Peripheral blood film — 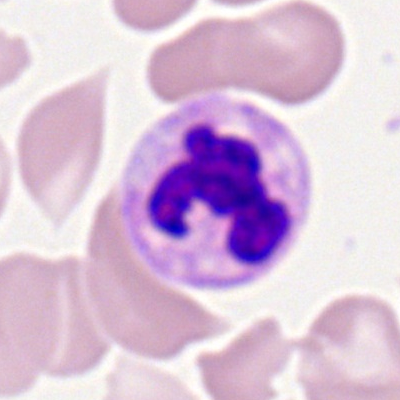

The classification is segmented neutrophil.